Cell of interest centered in the field · image size 400×400 · peripheral blood film.
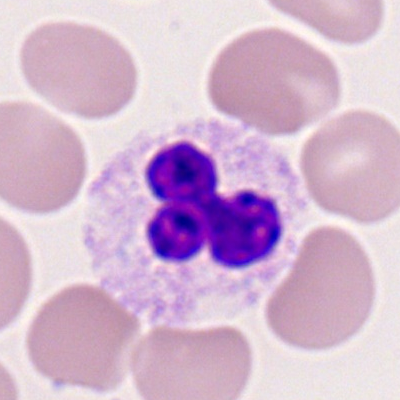

{"cell_type": "neutrophil (segmented)"}